Peripheral blood smear — 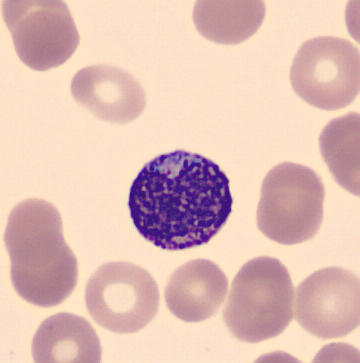
{"cell_type": "metamyelocyte", "lineage": "myeloid"}